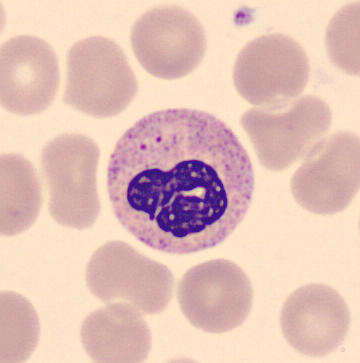
Morphology consistent with a stab cell. Image: Peripheral blood smear.